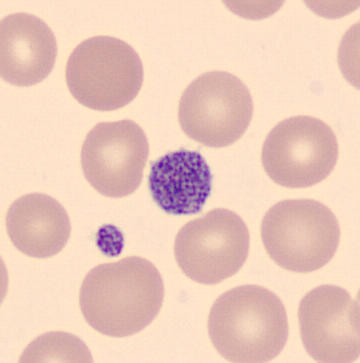 Peripheral blood smear.

Platelet (thrombocyte).